Bone marrow smear
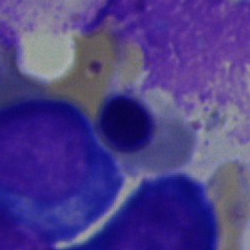Specimen: bone marrow smear.
Morphological class: normoblast.